Bone marrow smear — 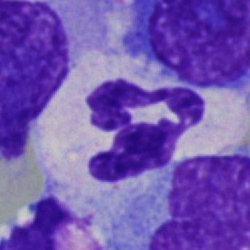 Specimen: bone marrow smear.
Cell: neutrophil (segmented).